Bone marrow smear: 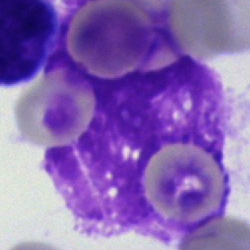 Q: What is shown here?
A: It is an artifact.